Bone marrow aspirate smear: 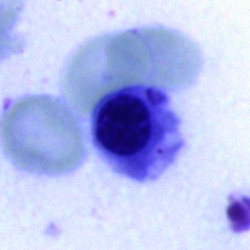Specimen: bone marrow smear.
Classification: nucleated red blood cell.